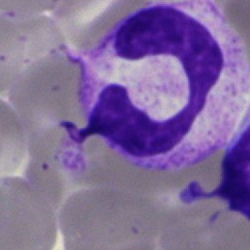Specimen: bone marrow smear.
Classification: polymorphonuclear neutrophil.
Lineage: myeloid.